Bone marrow aspirate smear. Brightfield microscopy, 40× oil immersion:
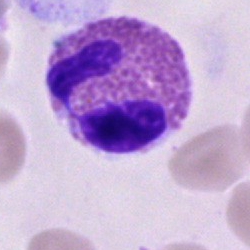 This is an eosinophil.